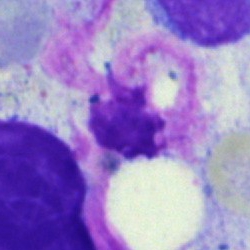Classification = artifact.